Bone marrow aspirate smear
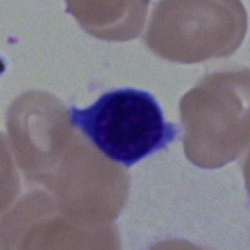

A lymphocyte.